MGG-stained. Field centered on one cell. Bone marrow aspirate smear
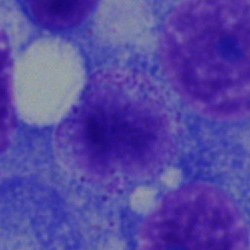This is a plasmacyte.